Single-cell crop. Bone marrow smear. May-Grünwald-Giemsa/Pappenheim stain.
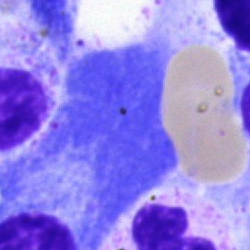The classification is artefact.